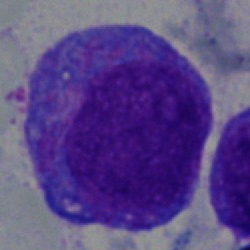
Cell — promyelocyte.